Bone marrow aspirate smear. Image size 250×250
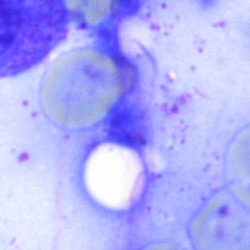

Showing an artifact.